Bone marrow aspirate smear: 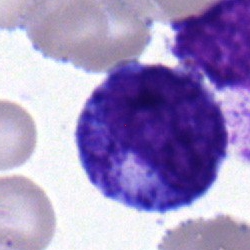

Q: What cell is this?
A: It is a progranulocyte.